Bone marrow aspirate smear.
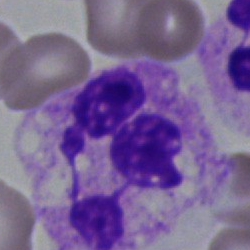Polymorphonuclear neutrophil.